Field centered on one cell. Brightfield, 40× oil-immersion objective. Bone marrow aspirate smear
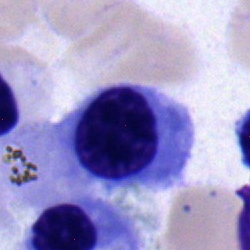
Cell at the center identified as a normoblast.